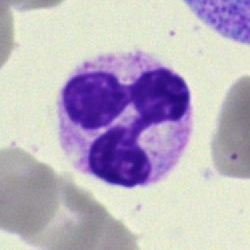

Impression — segmented neutrophil.